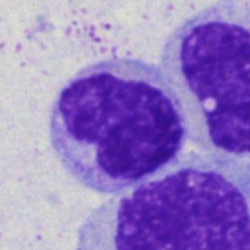Metamyelocyte.